Field centered on one cell. Bone marrow aspirate smear. 250×250 px:
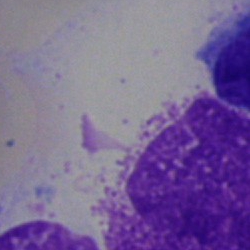

Cell at the center identified as an artefact.